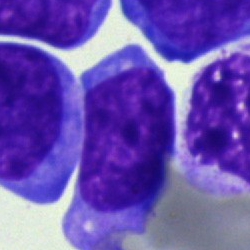Morphological class — blast.